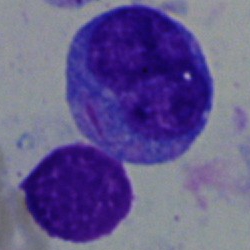
Cell = blast.